400 by 400 pixels; peripheral blood film: 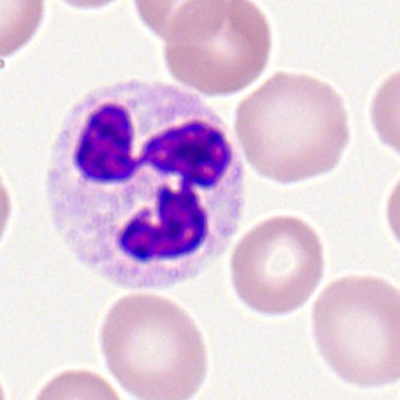 The morphological class is segmented neutrophil.